Bone marrow smear.
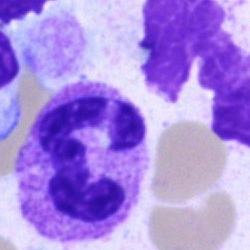Morphological class = segmented neutrophil.